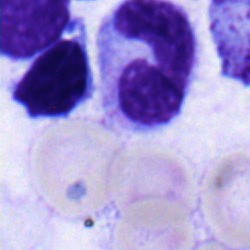 Cell type — lymphocyte.